Bone marrow smear.
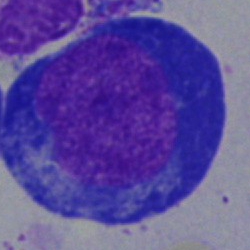Specimen: bone marrow smear.
Cell type: proerythroblast.
Lineage: erythroid.